MGG-stained. Bone marrow smear: 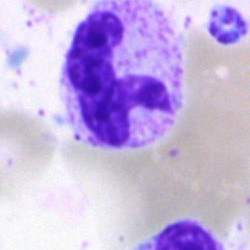 Morphology — neutrophil (segmented).